Bone marrow aspirate smear:
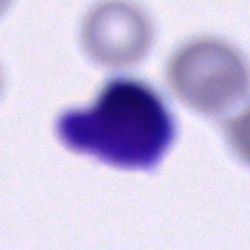
An unidentifiable cell.